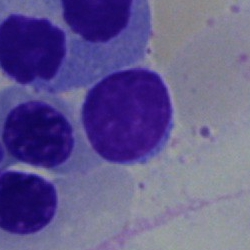Specimen: bone marrow smear.
Cell: lymphocyte.